Bone marrow smear; 250×250 px.
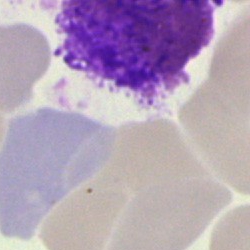Cell = artifact.